40× objective, oil immersion. Field centered on one cell. Bone marrow smear: 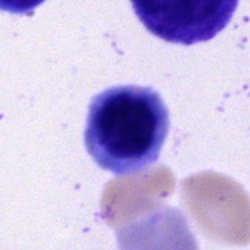
Cell type = nucleated red blood cell.